Bone marrow aspirate smear · cell of interest centered in the field.
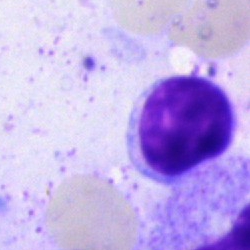
Morphological class = lymphocyte.